Cell of interest centered in the field · bone marrow aspirate smear: 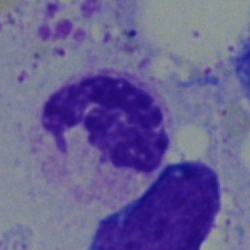 Cell = segmented neutrophil.